Bone marrow aspirate smear · image size 250×250.
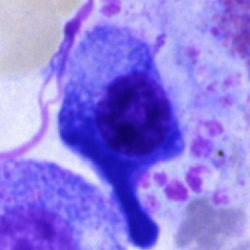 Impression → plasma cell.